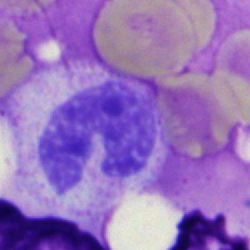
Impression → band-form neutrophil.